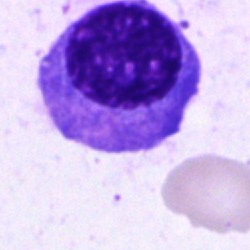Single-cell crop from a bone marrow smear: plasmacyte.